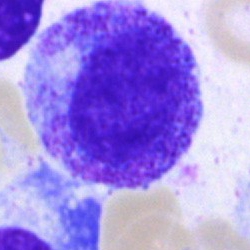

Showing a myelocyte.